Bone marrow smear: 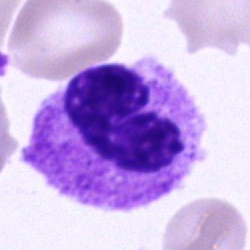

Morphology → neutrophil (segmented).